Cropped around one cell. Bone marrow aspirate smear. Brightfield, 40× oil-immersion objective: 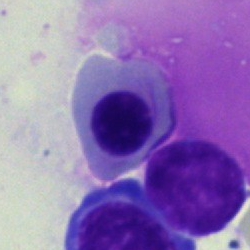 Q: What cell is this?
A: It is an erythroblast.